Bone marrow aspirate smear — 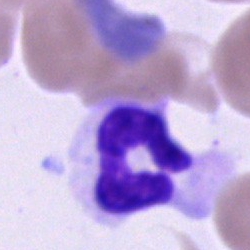Polymorphonuclear neutrophil.